Bone marrow aspirate smear · May-Grünwald-Giemsa/Pappenheim stain: 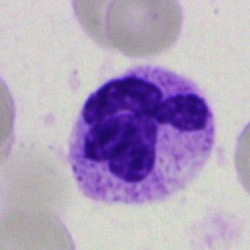Morphology — segmented neutrophil.